Peripheral blood smear. 100× oil immersion:
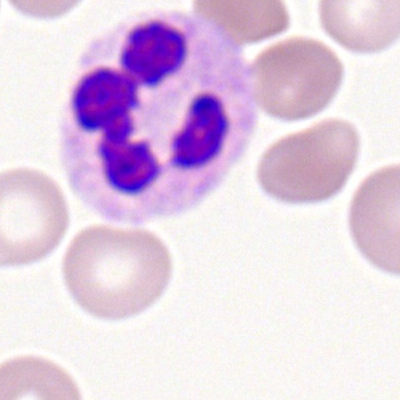Segmented neutrophil.